Bone marrow aspirate smear.
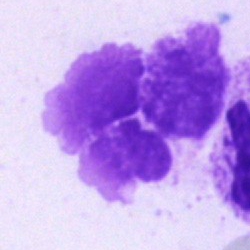 Cell type — artefact.